250×250; May-Grünwald-Giemsa/Pappenheim stain; bone marrow smear:
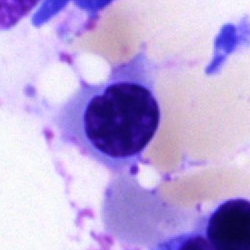
Q: What is the morphological classification of this cell?
A: A normoblast.